Bone marrow aspirate smear. 250 by 250 pixels. Cropped around one cell
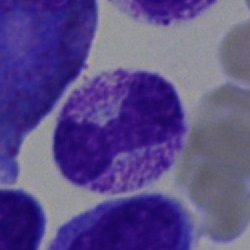

Specimen: bone marrow aspirate smear.
Classification: polymorphonuclear neutrophil.
Lineage: myeloid.